Bone marrow smear.
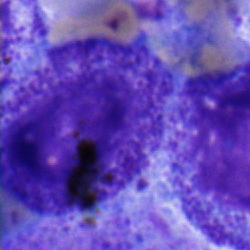Classification — myelocyte.